Bone marrow smear. Cropped around one cell:
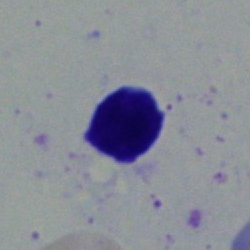

This is a lymphocyte.